Bone marrow smear — 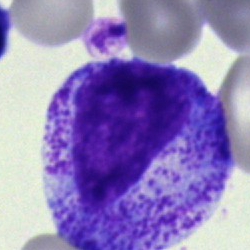 Promyelocyte.